Bone marrow smear; 250×250: 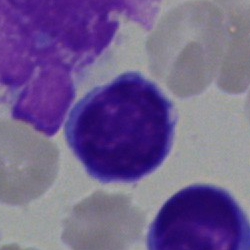 Q: Which cell type is shown here?
A: Lymphocyte.